Peripheral blood smear — 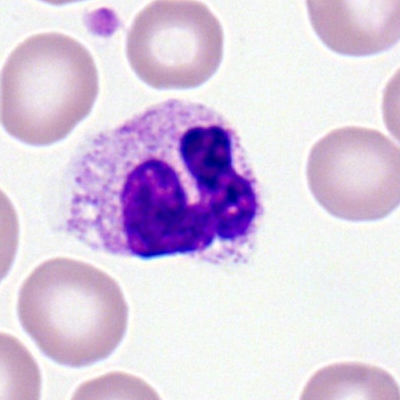 Morphology consistent with a polymorphonuclear neutrophil.